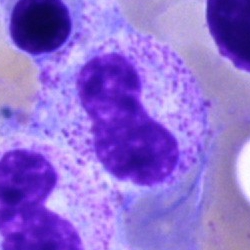 Morphology consistent with a band neutrophil.